Bone marrow aspirate smear:
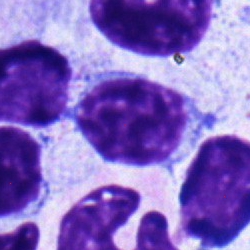 Specimen: bone marrow aspirate smear.
Cell: lymphocyte.
Lineage: lymphoid.